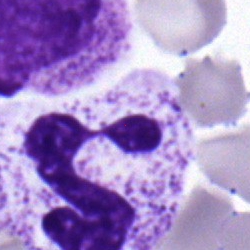 Impression — segmented neutrophil.